250×250 px; bone marrow smear; Pappenheim-stained: 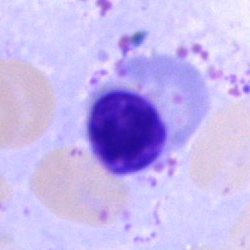
Morphological class: erythroblast.